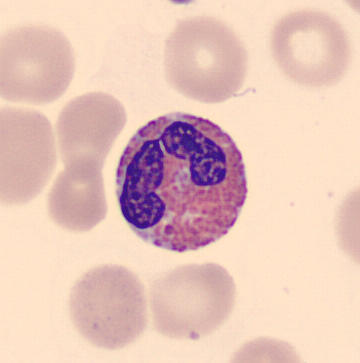 The cell shown is an eosinophil.